Bone marrow smear. Cell of interest centered in the field
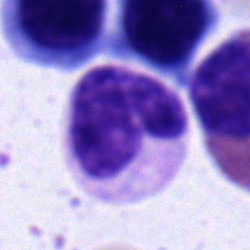 The cell is stab cell.